Bone marrow smear · single-cell crop
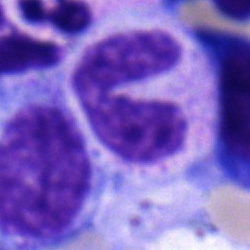Morphology consistent with a band-form neutrophil.